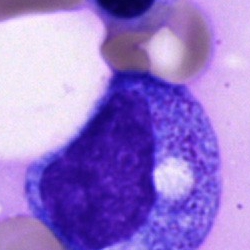 Morphological class — progranulocyte.